Bone marrow smear.
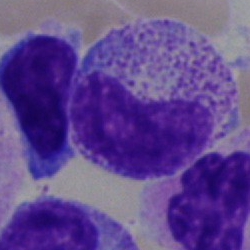 Specimen: bone marrow aspirate smear.
Cell: metamyelocyte.
Lineage: myeloid.